Single-cell crop; bone marrow aspirate smear
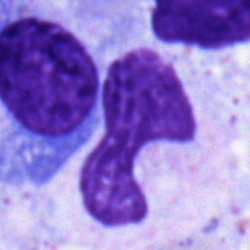 Cell — stab cell.